Bone marrow smear: 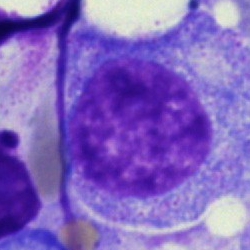
Specimen: bone marrow aspirate smear.
Cell: promyelocyte.
Lineage: myeloid.